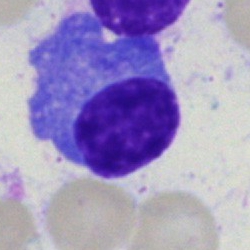 Classification = plasmacyte.